Bone marrow smear; Pappenheim-stained
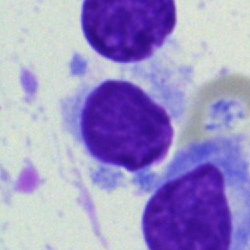
The cell shown is a lymphocyte.